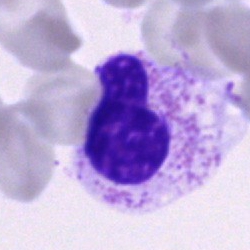
Single-cell crop from a bone marrow smear: polymorphonuclear neutrophil.